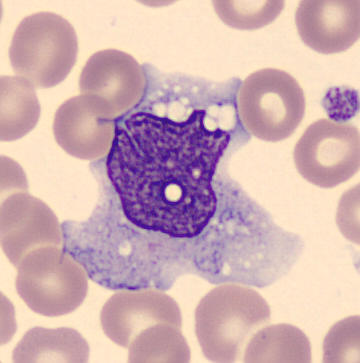 Peripheral blood smear; 360 by 363 pixels.
{"cell_type": "monocyte"}